Bone marrow aspirate smear
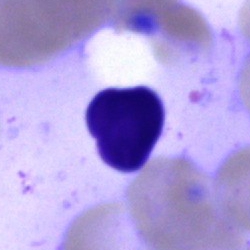
Morphology consistent with a lymphocyte.